Bone marrow aspirate smear:
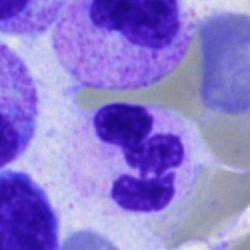 Cell: neutrophil (segmented).